MGG-stained; bone marrow aspirate smear.
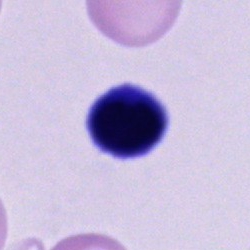Impression → unidentifiable cell.